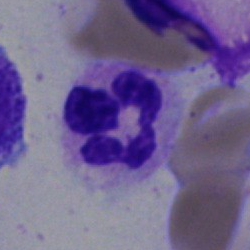

A neutrophil (segmented) on a bone marrow smear.